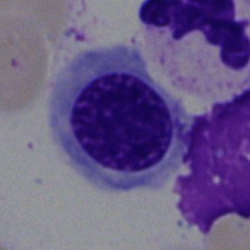

Q: What is the morphological classification of this cell?
A: Normoblast.